Bone marrow aspirate smear
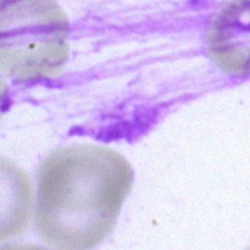

The morphological class is artefact.